Brightfield microscopy, 40× oil immersion; bone marrow aspirate smear; May-Grünwald-Giemsa/Pappenheim stain: 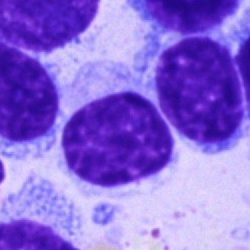
Lymphocyte.